Bone marrow aspirate smear · 250 by 250 pixels · 40× objective, oil immersion:
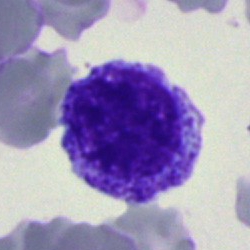

Specimen: bone marrow smear.
Cell type: myelocyte.
Lineage: myeloid.